Field centered on one cell; bone marrow aspirate smear — 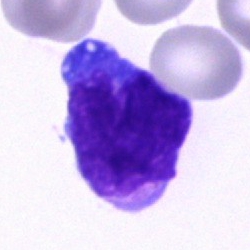

This is a blast cell.